Bone marrow smear: 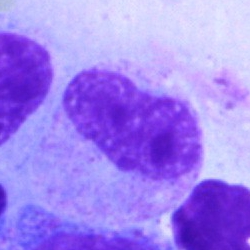

Q: Identify the cell.
A: Band neutrophil.